Bone marrow aspirate smear: 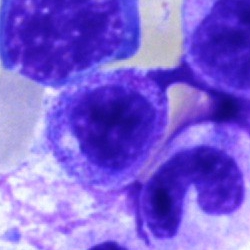Cell type — myelocyte.